Bone marrow aspirate smear:
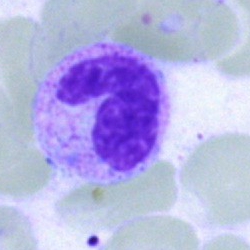The cell is polymorphonuclear neutrophil.